Bone marrow smear. 40× objective, oil immersion: 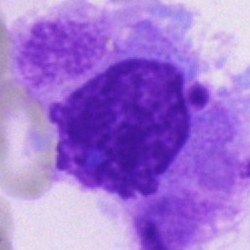Morphology consistent with an artifact.